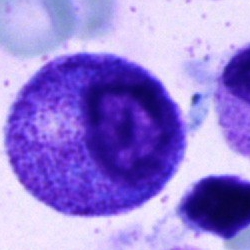Bone marrow smear showing a myelocyte.